Brightfield microscopy, 40× oil immersion; bone marrow smear:
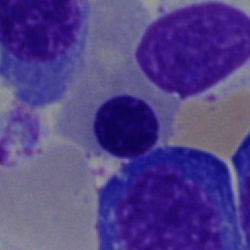 Showing a normoblast.